Peripheral blood smear; Romanowsky stain; 100× oil immersion.
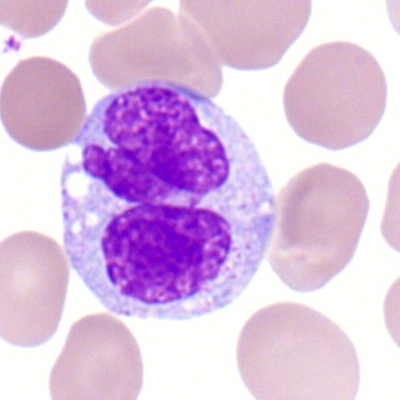

Q: What type of cell is this?
A: It is a monocyte.